Bone marrow aspirate smear; Pappenheim-stained — 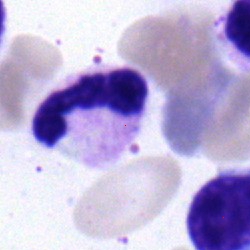
The cell shown is a segmented neutrophil.